Single-cell crop · bone marrow aspirate smear: 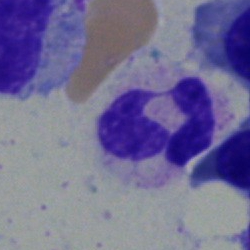
Q: What is the morphological classification of this cell?
A: This is a segmented neutrophil.